Bone marrow smear.
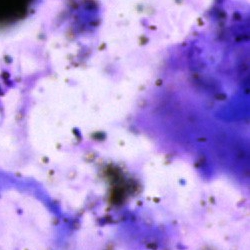Impression → artefact.